Bone marrow aspirate smear: 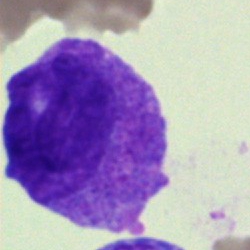 {"cell_type": "blast cell"}